Bone marrow aspirate smear.
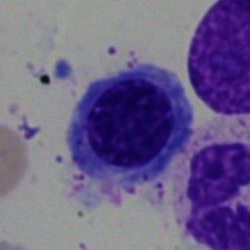 Impression → nucleated red blood cell.